250×250 px · 40× oil immersion · bone marrow aspirate smear
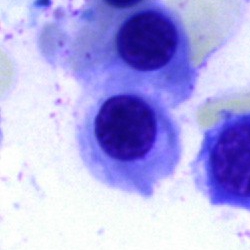 Morphology — nucleated red cell.